Peripheral blood film — 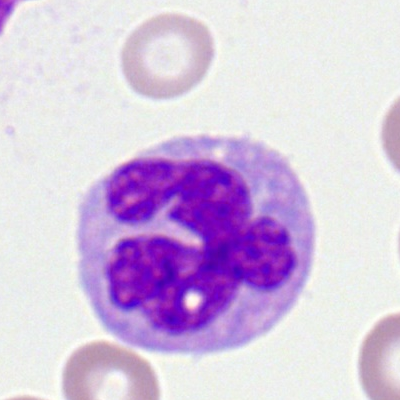
This is a monocyte.